Bone marrow smear; single-cell crop:
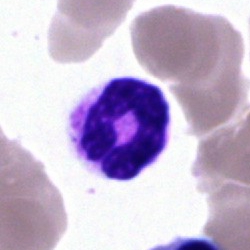
Neutrophil (segmented).